Peripheral blood smear
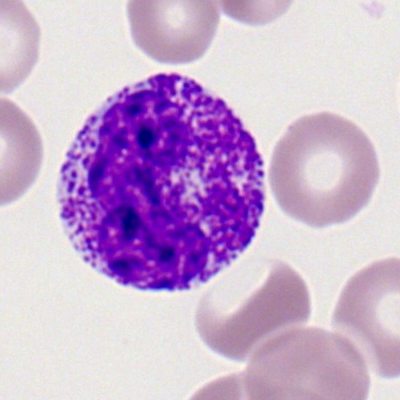 {"cell_type": "eosinophil", "lineage": "myeloid"}